Bone marrow aspirate smear
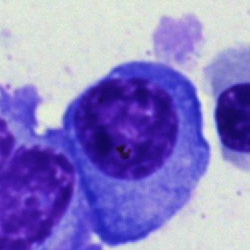

Morphological class: plasma cell.